Bone marrow aspirate smear:
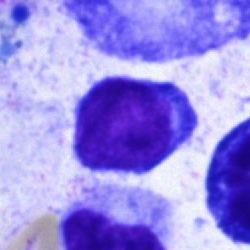Morphology → lymphocyte.